Bone marrow aspirate smear:
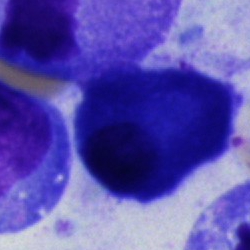

Q: What type of cell is this?
A: Plasmacyte.